400×400 · peripheral blood film: 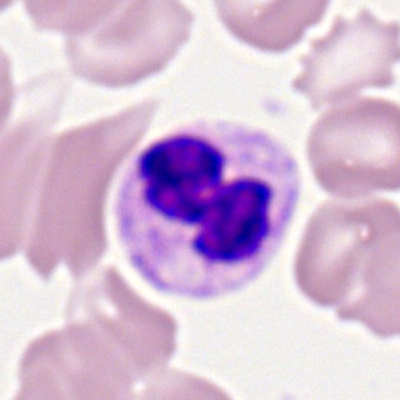
Morphology consistent with a polymorphonuclear neutrophil.